Bone marrow aspirate smear; cropped around one cell — 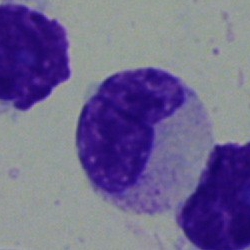 Morphology consistent with a metamyelocyte.